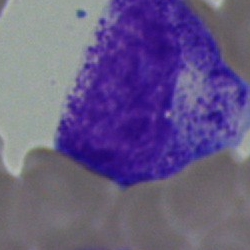
Showing a myelocyte.